Bone marrow aspirate smear
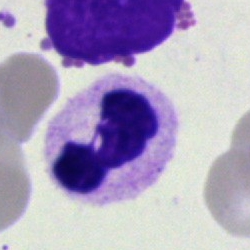

Morphology consistent with a neutrophil (segmented).